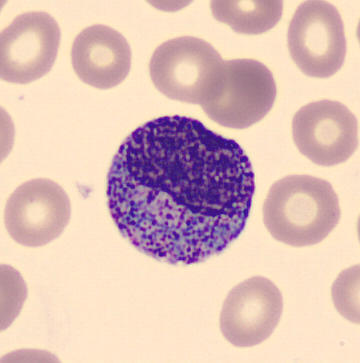Cell type: myelocyte. Acquisition: Peripheral blood film · MGG stain · field centered on one cell.